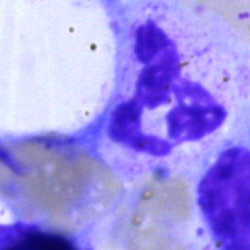

Cell type — polymorphonuclear neutrophil.